250×250 · bone marrow aspirate smear · brightfield microscopy, 40× oil immersion
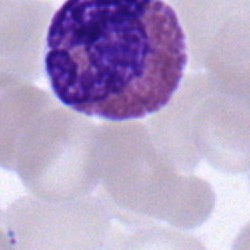
Impression — eosinophilic granulocyte.